Bone marrow smear · brightfield microscopy, 40× oil immersion: 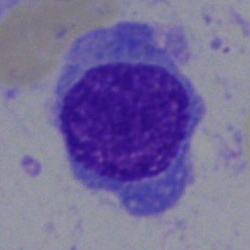

This is a plasma cell.